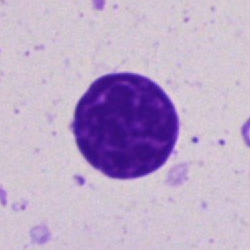

Q: What is shown here?
A: An artifact.